Peripheral blood film
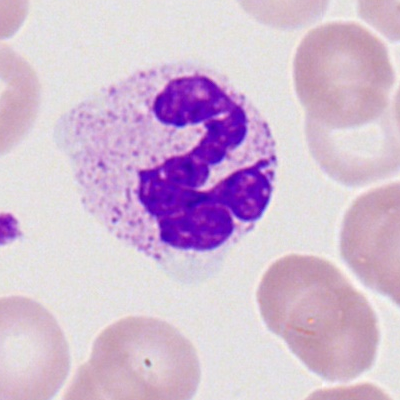
Cell type: segmented neutrophil.